Peripheral blood smear
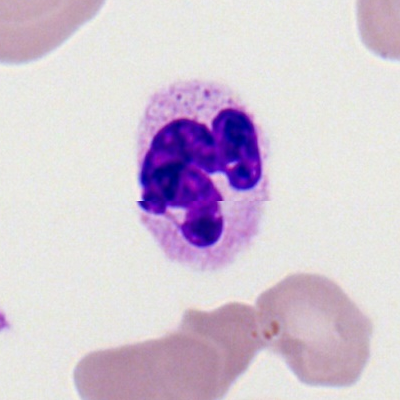

The cell shown is a segmented neutrophil.